40× objective, oil immersion · bone marrow aspirate smear
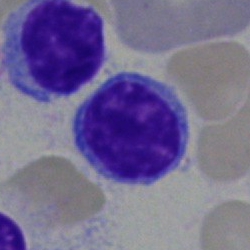
{"cell_type": "lymphocyte", "lineage": "lymphoid"}